40× objective, oil immersion · bone marrow aspirate smear — 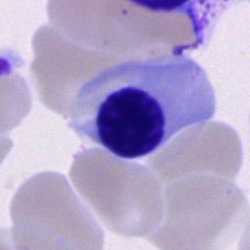

Impression → normoblast.